Bone marrow smear: 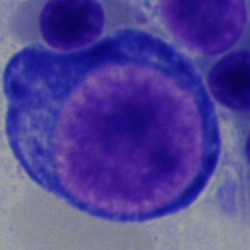Cell type: proerythroblast.